Single-cell crop. Bone marrow smear. Brightfield microscopy, 40× oil immersion:
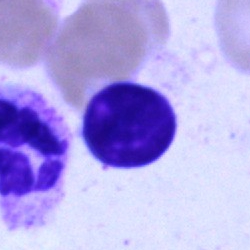
Q: What cell is this?
A: This is a lymphocyte.